Bone marrow aspirate smear · brightfield, 40× oil-immersion objective:
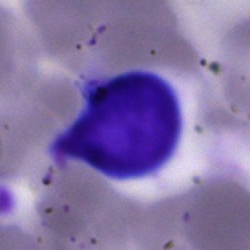A lymphocyte.